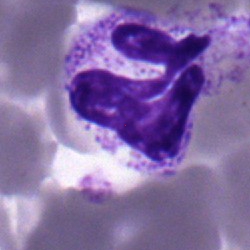
The cell shown is a segmented neutrophil.